Bone marrow aspirate smear: 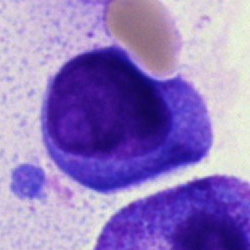Specimen: bone marrow smear.
Morphological class: lymphocyte.